Bone marrow smear — 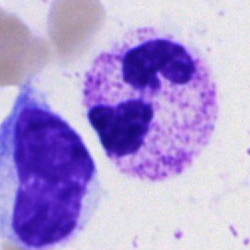Specimen: bone marrow aspirate smear.
Morphological class: neutrophil (segmented).